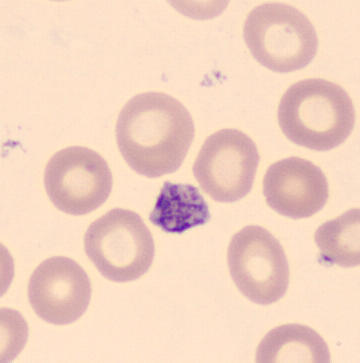 Preparation: MGG-stained; peripheral blood film. {"cell_type": "thrombocyte"}